Bone marrow aspirate smear.
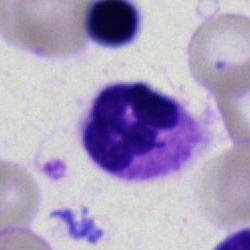 This is a neutrophil (segmented).